Bone marrow smear:
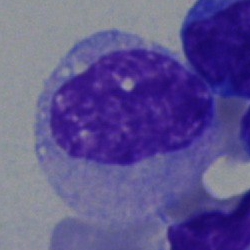Cell — myelocyte.